Bone marrow aspirate smear: 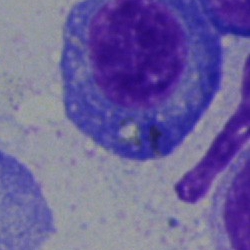
The cell is plasmacyte.